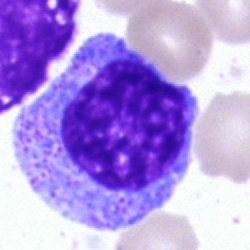
Q: What cell is this?
A: This is a promyelocyte.